Bone marrow smear · cropped around one cell · 40× objective, oil immersion.
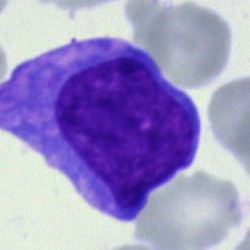
Specimen: bone marrow smear.
Cell: blast.